Brightfield, 100× oil-immersion objective. Peripheral blood smear
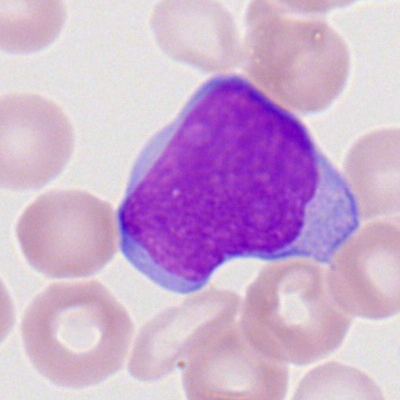 Morphology — myeloid blast.